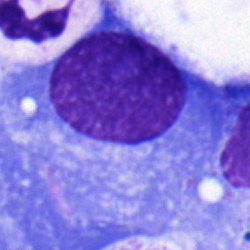 Cell type = plasmacyte.